Bone marrow smear:
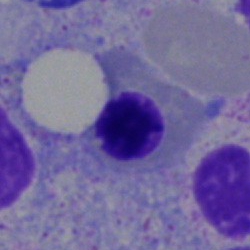
This is a normoblast.